Bone marrow smear: 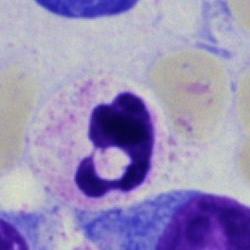
Impression — neutrophil (segmented).